May-Grünwald-Giemsa/Pappenheim stain · bone marrow aspirate smear:
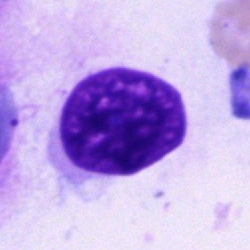

{"cell_type": "artefact"}